Bone marrow smear · single-cell crop: 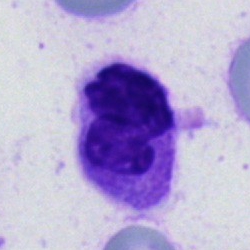

Morphology — polymorphonuclear neutrophil.